Bone marrow smear · brightfield microscopy, 40× oil immersion · 250×250.
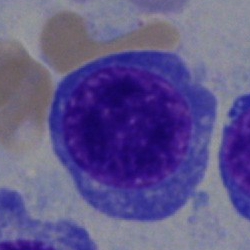
Q: Identify the cell.
A: A normoblast.